Bone marrow smear: 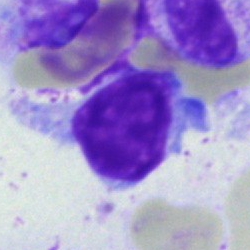 Classification = lymphocyte.